Bone marrow smear. Brightfield, 40× oil-immersion objective
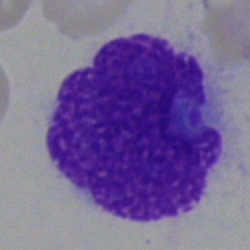
Cell type = artifact.